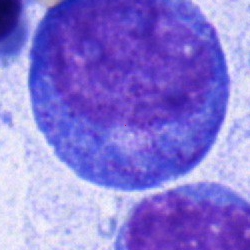

Bone marrow aspirate smear, cell at the center — promyelocyte.